Bone marrow smear
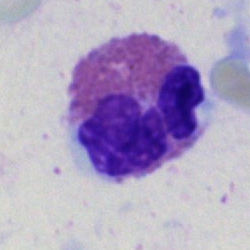
Morphological class — eosinophilic granulocyte.